MGG-stained; bone marrow aspirate smear:
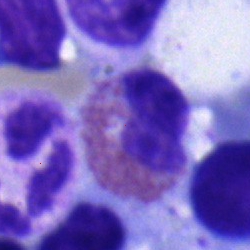 Specimen: bone marrow aspirate smear.
Classification: eosinophil.
Lineage: myeloid.